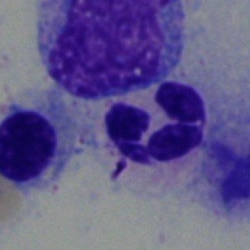
Bone marrow aspirate smear, cell at the center — polymorphonuclear neutrophil.